Bone marrow aspirate smear
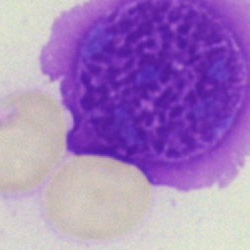 An artefact.